Bone marrow smear · brightfield, 40× oil-immersion objective:
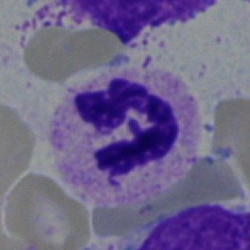Cell — polymorphonuclear neutrophil.